Bone marrow aspirate smear.
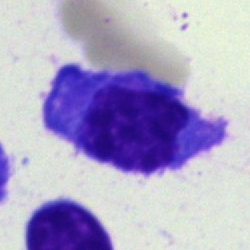
Showing a plasmacyte.